Bone marrow aspirate smear.
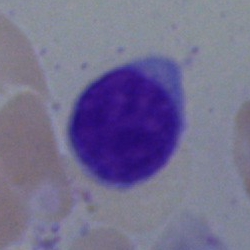 Q: What type of cell is this?
A: Lymphocyte.